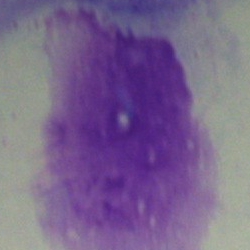

Specimen: bone marrow smear.
Cell type: artifact.